Single-cell crop; bone marrow smear: 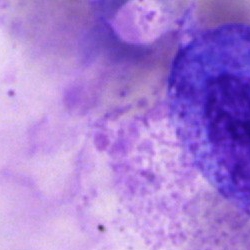

This is an artifact.